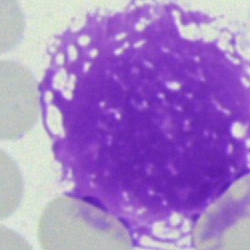

Artifact.